Brightfield microscopy, 40× oil immersion · bone marrow aspirate smear — 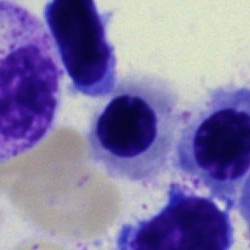
Classification = normoblast.